Bone marrow aspirate smear.
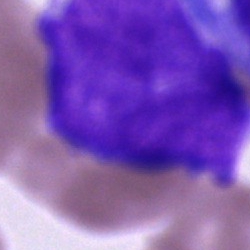

Morphology consistent with an unidentifiable cell.